Bone marrow smear.
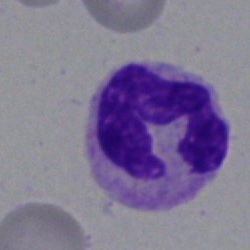
Specimen: bone marrow smear.
Morphological class: polymorphonuclear neutrophil.